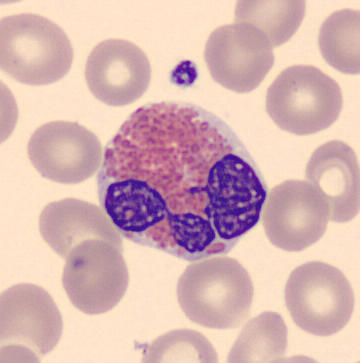
Peripheral blood smear. Showing an eosinophil.